40× oil immersion · bone marrow aspirate smear · field centered on one cell:
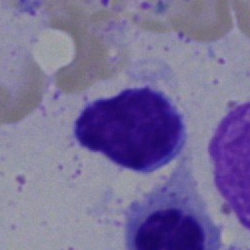Lymphocyte.